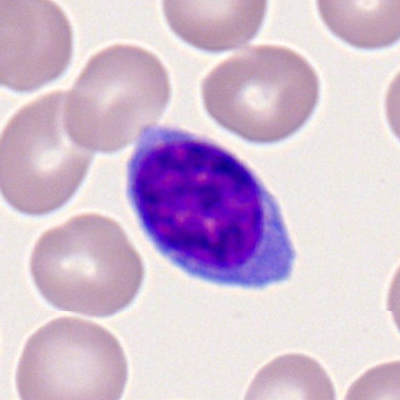 Morphological class — typical lymphocyte.